Bone marrow aspirate smear. Single-cell crop: 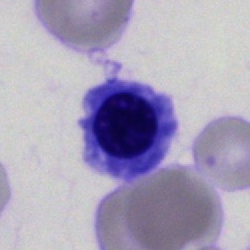 Showing a normoblast.